May-Grünwald-Giemsa/Pappenheim stain; image size 250×250; bone marrow smear.
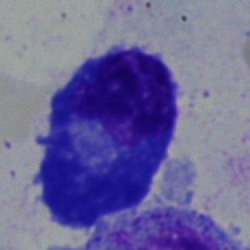 Showing a plasmacyte.